Peripheral blood smear · imaged on a CellaVision DM96 analyser:
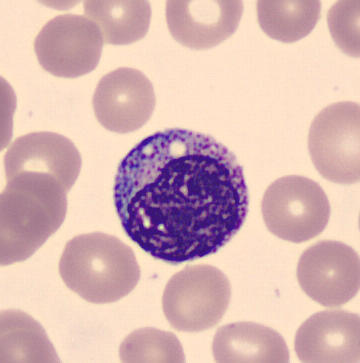
Impression → myelocyte.